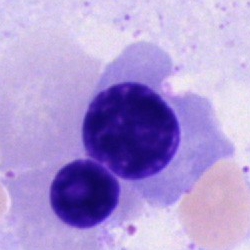 {"cell_type": "erythroblast", "lineage": "erythroid"}